Bone marrow aspirate smear:
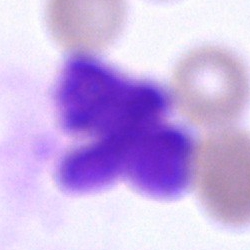

Morphology consistent with an unidentifiable cell.